Brightfield microscopy, 40× oil immersion. Bone marrow smear — 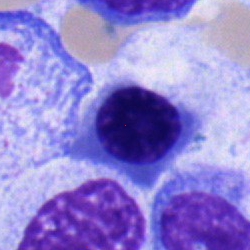Q: What cell is this?
A: An erythroblast.